May-Grünwald-Giemsa/Pappenheim stain · bone marrow aspirate smear · 40× objective, oil immersion
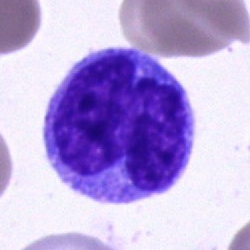Q: Which cell type is shown here?
A: A monocyte.